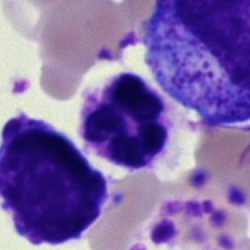 The cell shown is a segmented neutrophil.